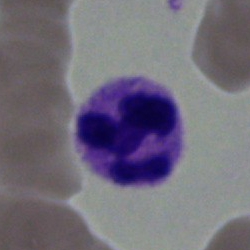 A polymorphonuclear neutrophil.